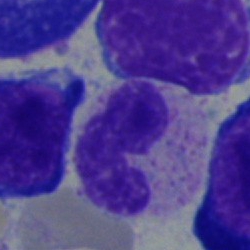
Impression — band-form neutrophil.